250×250; MGG-stained; bone marrow smear — 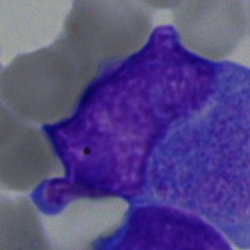Q: What type of cell is this?
A: It is a blast.